Bone marrow smear. MGG-stained:
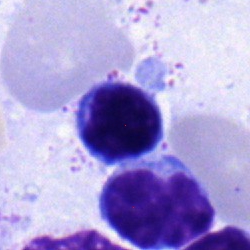 Q: What is the morphological classification of this cell?
A: Lymphocyte.